Bone marrow smear · cell of interest centered in the field.
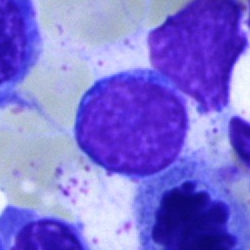
The cell type is lymphocyte.